Bone marrow smear:
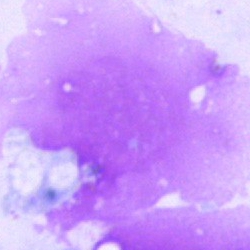Classification: artifact.